Bone marrow smear: 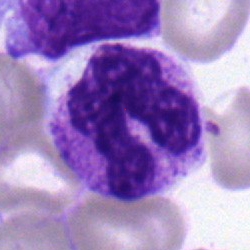

Specimen: bone marrow smear.
Classification: band neutrophil.
Lineage: myeloid.